Bone marrow aspirate smear. Image size 250×250:
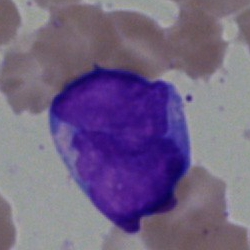 Specimen: bone marrow smear.
Cell type: blast.